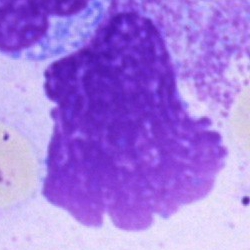Morphology consistent with an artifact.